Field centered on one cell; brightfield microscopy, 40× oil immersion; bone marrow aspirate smear — 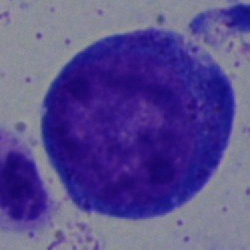
This is a promyelocyte.